250×250; field centered on one cell; bone marrow aspirate smear
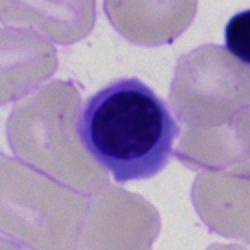 The classification is nucleated red cell.